Bone marrow aspirate smear.
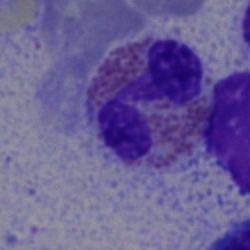Q: What is the morphological classification of this cell?
A: An eosinophil.